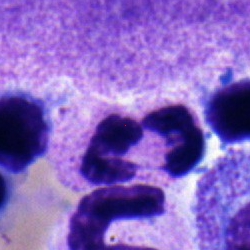A segmented neutrophil on a bone marrow smear.